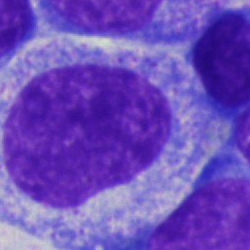
Morphological class — progranulocyte.